May-Grünwald-Giemsa stain · bone marrow smear · 40× oil immersion — 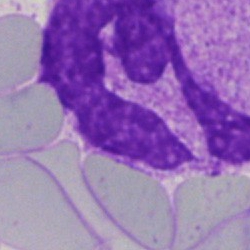Cell at the center identified as a neutrophil (segmented).